Bone marrow smear
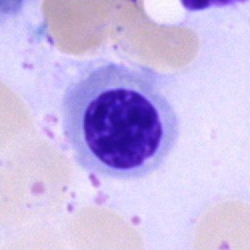 Specimen: bone marrow smear.
Morphological class: nucleated red blood cell.
Lineage: erythroid.